Bone marrow aspirate smear:
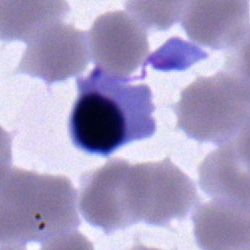 Cell at the center identified as a normoblast.